May-Grünwald-Giemsa/Pappenheim stain. Bone marrow aspirate smear:
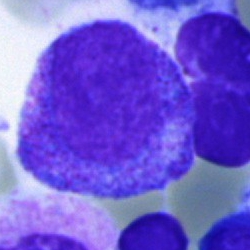

The cell shown is a progranulocyte.